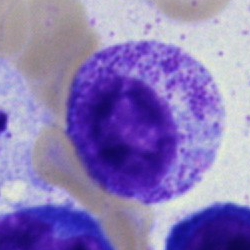Morphological class = myelocyte.